Brightfield microscopy, 40× oil immersion · 250×250 · bone marrow smear:
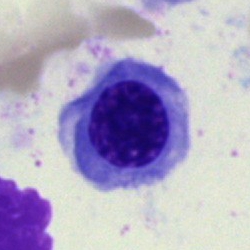Q: What is the morphological classification of this cell?
A: This is a normoblast.